Bone marrow smear.
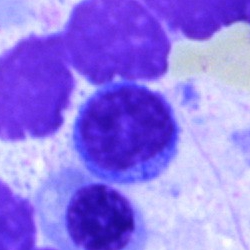Specimen: bone marrow aspirate smear.
Cell: lymphocyte.
Lineage: lymphoid.